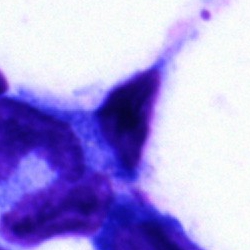Impression → artefact.